250×250 px; bone marrow aspirate smear:
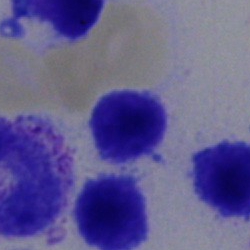

This is a lymphocyte.